Peripheral blood smear.
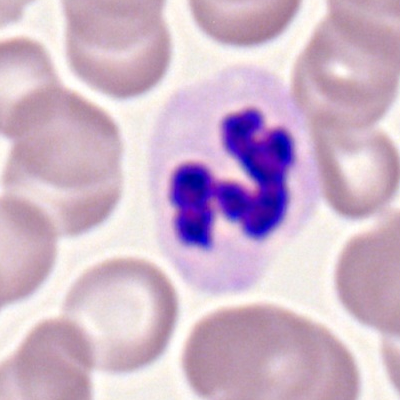Morphology consistent with a polymorphonuclear neutrophil.